Bone marrow smear.
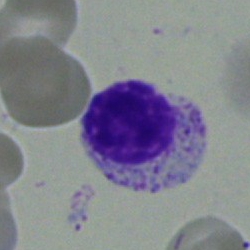

Morphology → myelocyte.